40× oil immersion · bone marrow smear.
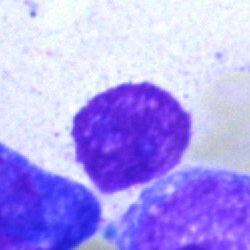
Showing an artifact.